Peripheral blood smear — 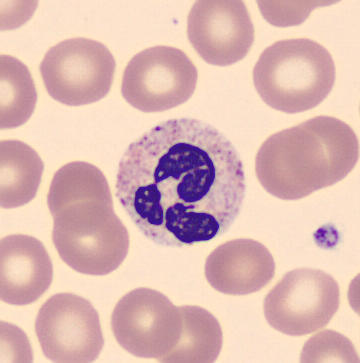

Q: What is this?
A: A segmented neutrophil.